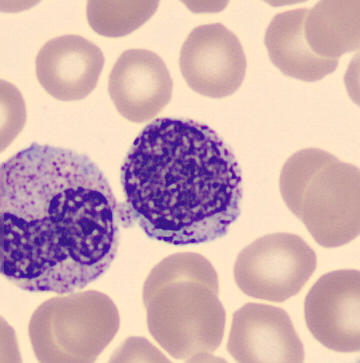
Impression → myelocyte.
Peripheral blood smear.